Bone marrow smear: 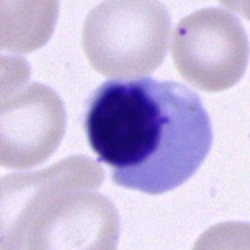
Q: What cell is this?
A: Nucleated red blood cell.